MGG-stained · bone marrow smear
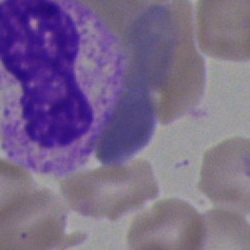 Classification — band-form neutrophil.